Bone marrow smear · brightfield microscopy, 40× oil immersion · May-Grünwald-Giemsa/Pappenheim stain.
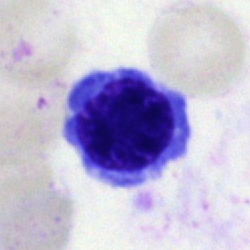

{"cell_type": "nucleated red blood cell"}